Bone marrow aspirate smear — 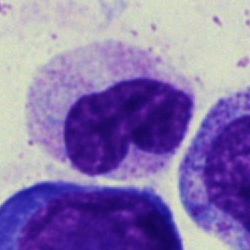
Morphology consistent with a band neutrophil.